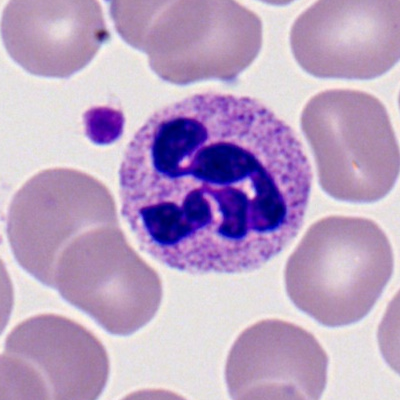 The classification is segmented neutrophil.